Bone marrow aspirate smear; field centered on one cell:
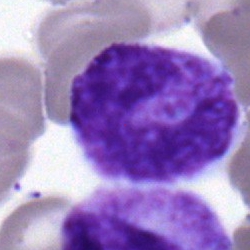

{"cell_type": "band neutrophil"}